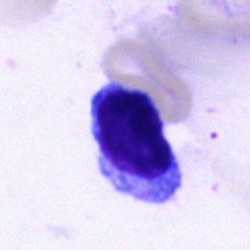 Cell — lymphocyte.